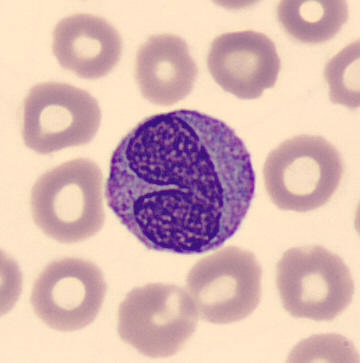 Specimen: peripheral blood smear.
Morphological class: monocyte.
Lineage: myeloid.